Bone marrow smear
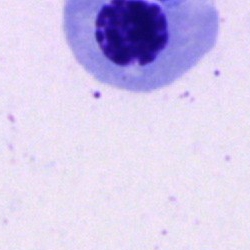
Q: What is shown here?
A: This is an erythroblast.